Bone marrow smear.
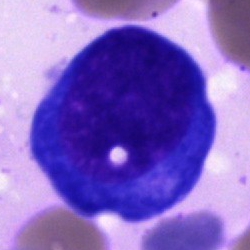

Pronormoblast.